Bone marrow smear: 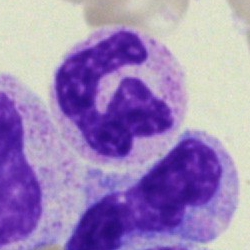 Segmented neutrophil.